May-Grünwald-Giemsa/Pappenheim stain · single-cell crop · bone marrow aspirate smear: 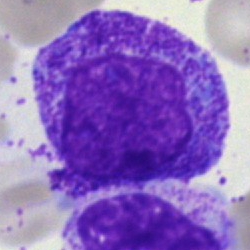

A myelocyte.